May-Grünwald-Giemsa stain. Bone marrow aspirate smear. Field centered on one cell.
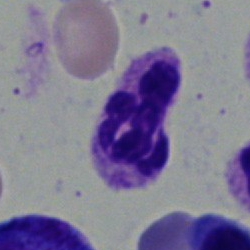

Showing a neutrophil (segmented).